Bone marrow smear:
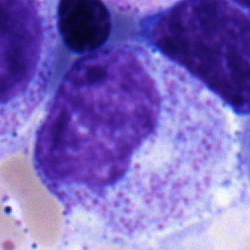
Specimen: bone marrow smear.
Classification: myelocyte.